Peripheral blood film — 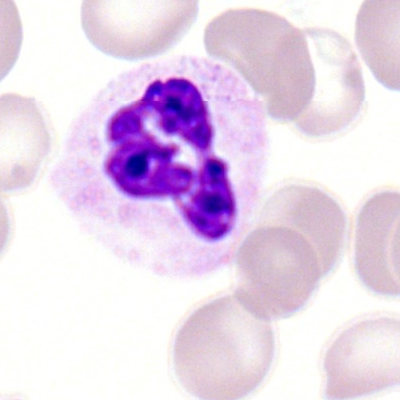
Morphology consistent with a segmented neutrophil.